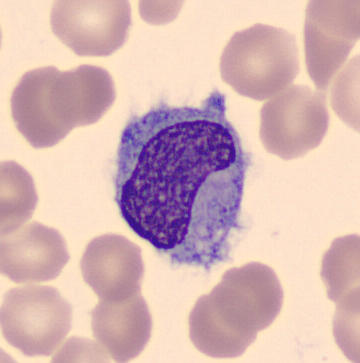 Specimen: peripheral blood smear.
Cell type: monocyte.
Lineage: myeloid.